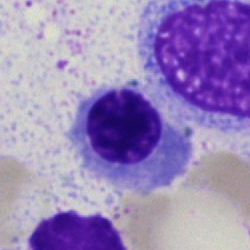 The cell type is normoblast.